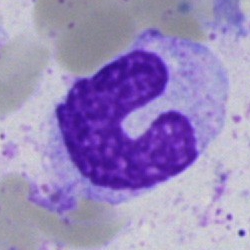

Cell at the center identified as a monocyte.